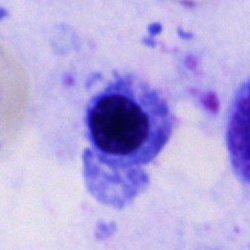 Bone marrow aspirate smear, cell at the center — nucleated red blood cell.